Bone marrow aspirate smear
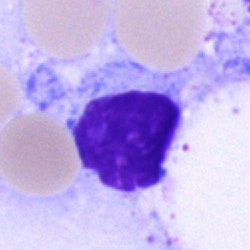

Q: Which cell type is shown here?
A: Lymphocyte.